Bone marrow aspirate smear — 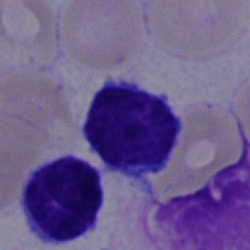Cell type — lymphocyte.